250×250 · bone marrow smear — 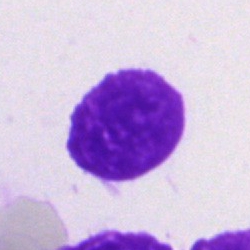This is an artifact.